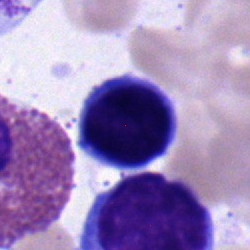
Q: Identify the cell.
A: Nucleated red blood cell.